Bone marrow aspirate smear
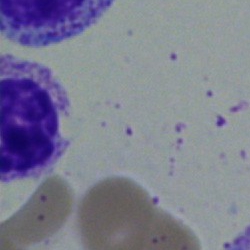

Specimen: bone marrow aspirate smear.
Classification: myelocyte.
Lineage: myeloid.